Single-cell crop · peripheral blood smear: 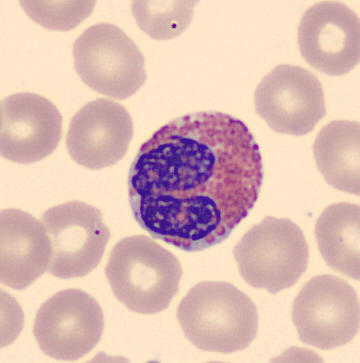 Specimen: peripheral blood smear.
Cell type: eosinophilic granulocyte.
Lineage: myeloid.